Bone marrow smear · brightfield, 40× oil-immersion objective: 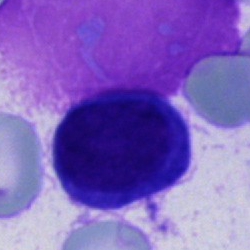
Cell type: unidentifiable cell.